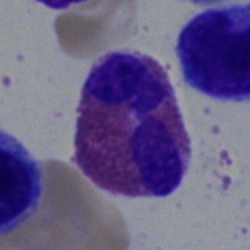

Classification = eosinophilic granulocyte.